MGG-stained; bone marrow smear:
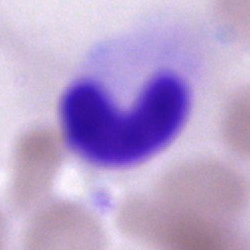Q: What is the morphological classification of this cell?
A: Band-form neutrophil.